Bone marrow smear:
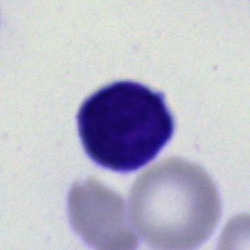Specimen: bone marrow aspirate smear.
Cell: blast cell.